Bone marrow aspirate smear. May-Grünwald-Giemsa/Pappenheim stain
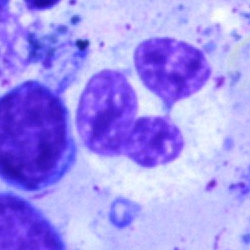 Cell at the center identified as a polymorphonuclear neutrophil.